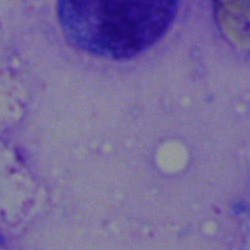
Bone marrow smear showing an artefact.